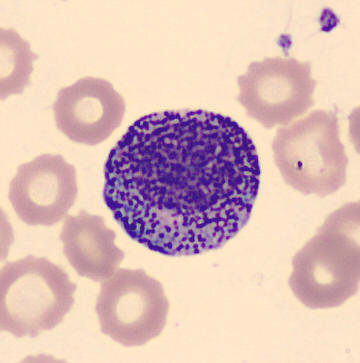 Cell: promyelocyte. Image: May-Grünwald-Giemsa-stained; peripheral blood film; image size 360×363.